Bone marrow smear; cell of interest centered in the field; brightfield, 40× oil-immersion objective
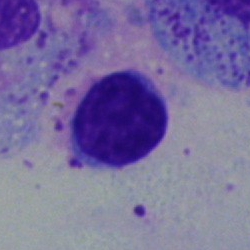

Q: What is shown here?
A: A lymphocyte.